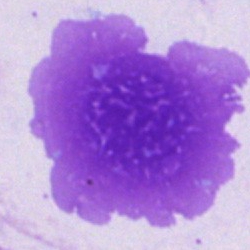

Classification — artefact.